Bone marrow smear:
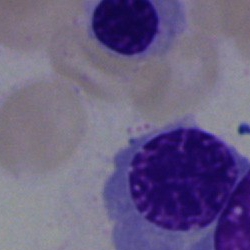Morphological class — nucleated red cell.